Cropped around one cell; bone marrow aspirate smear
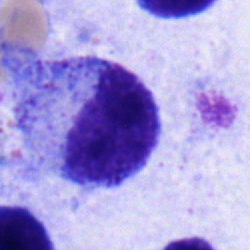 Showing a myelocyte.